Bone marrow aspirate smear
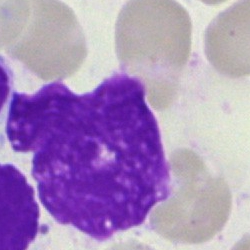
Classification = artifact.